Bone marrow smear · single-cell crop: 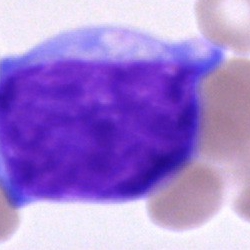Showing a blast.